May-Grünwald-Giemsa stain. Bone marrow smear — 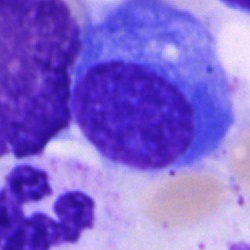

Cell type = plasma cell.